Bone marrow smear:
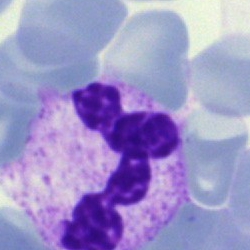 Morphology → segmented neutrophil.